40× oil immersion; bone marrow smear; 250×250 px: 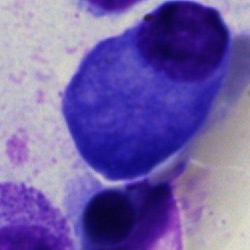

Cell type = plasma cell.